Bone marrow aspirate smear. May-Grünwald-Giemsa stain. Cropped around one cell — 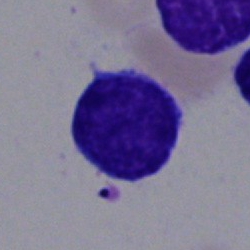
{"cell_type": "lymphocyte"}